Bone marrow aspirate smear
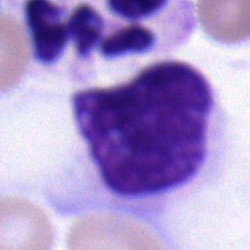

Specimen: bone marrow aspirate smear.
Cell: lymphocyte.
Lineage: lymphoid.